Bone marrow aspirate smear · MGG-stained — 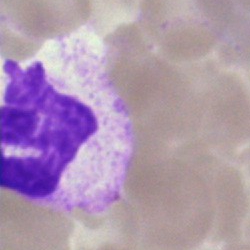Showing an artefact.